Bone marrow aspirate smear.
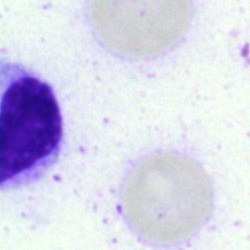
Specimen: bone marrow smear.
Cell type: unidentifiable cell.